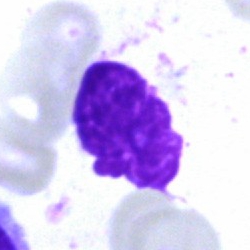
The morphological class is artifact.